Bone marrow aspirate smear · cropped around one cell
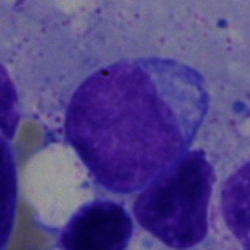 This is a lymphocyte.